Bone marrow aspirate smear
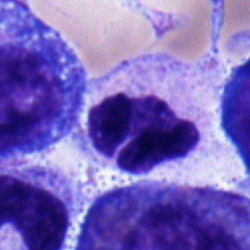

Band-form neutrophil.